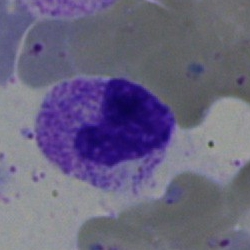
A segmented neutrophil.